May-Grünwald-Giemsa/Pappenheim stain · bone marrow aspirate smear
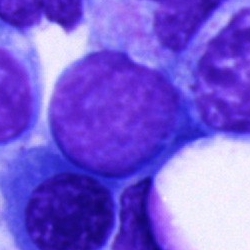 Classification — blast.